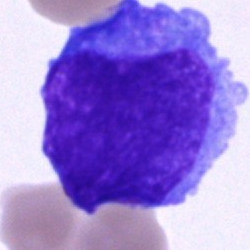Morphological class: blast.